Bone marrow smear.
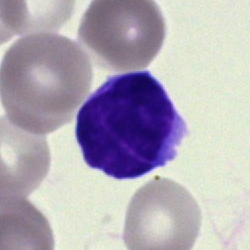 The cell shown is a lymphocyte.